Bone marrow aspirate smear
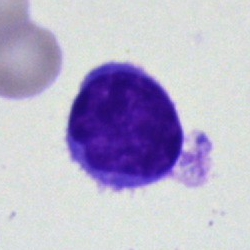
This is a lymphocyte.